Bone marrow aspirate smear: 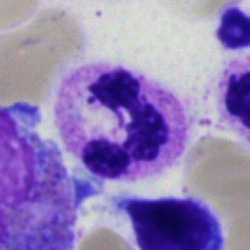
Morphological class — polymorphonuclear neutrophil.